Bone marrow smear.
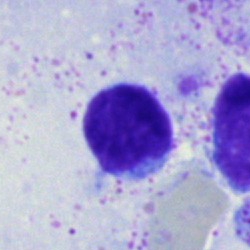
Cell — lymphocyte.